Bone marrow smear; 250×250 — 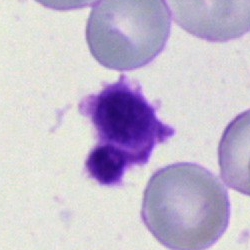The cell is artifact.